Bone marrow smear:
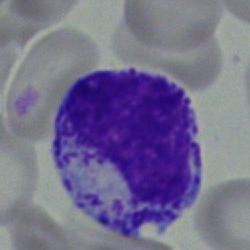The cell type is myelocyte.